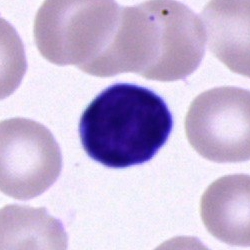 Specimen: bone marrow smear.
Classification: lymphocyte.
Lineage: lymphoid.